Bone marrow aspirate smear:
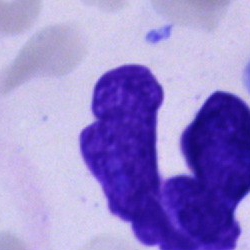 Morphology consistent with an artifact.